250×250 px; bone marrow aspirate smear:
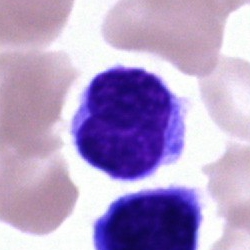
Cell type — lymphocyte.